Bone marrow aspirate smear; cell of interest centered in the field
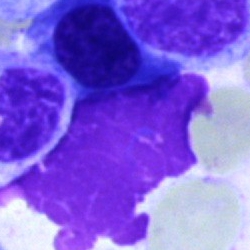{"cell_type": "artifact"}